Bone marrow aspirate smear; Pappenheim-stained.
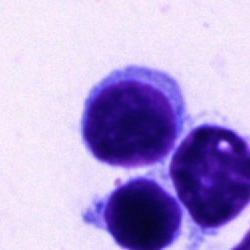

Showing a lymphocyte.